Bone marrow smear · brightfield, 40× oil-immersion objective: 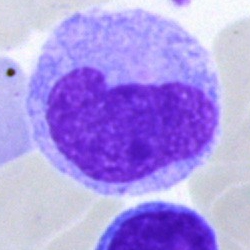Specimen: bone marrow aspirate smear.
Morphological class: monocyte.
Lineage: myeloid.